Peripheral blood film — 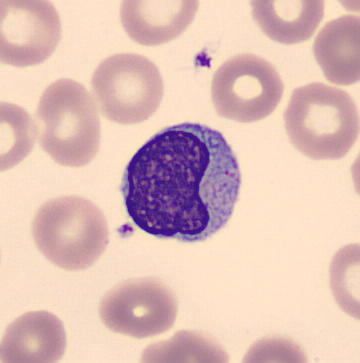
Q: What cell is this?
A: A lymphocyte.